Bone marrow aspirate smear:
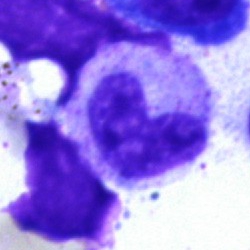 Q: Identify the cell.
A: This is a neutrophil (band).